Field centered on one cell. Bone marrow aspirate smear — 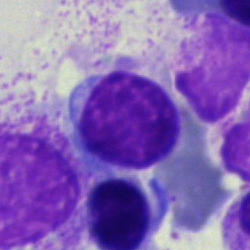 Impression → lymphocyte.